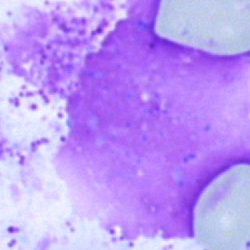Impression → artefact.